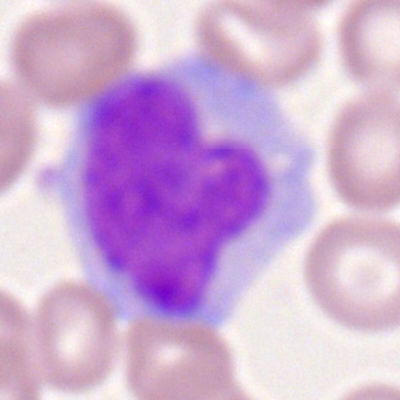 {"cell_type": "monocyte"}